Bone marrow smear — 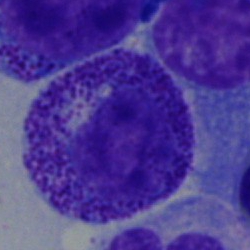 This is a myelocyte.